Bone marrow aspirate smear — 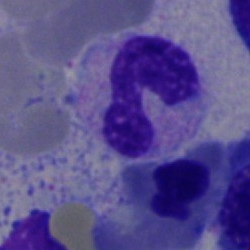Q: Which cell type is shown here?
A: It is a polymorphonuclear neutrophil.